Bone marrow aspirate smear: 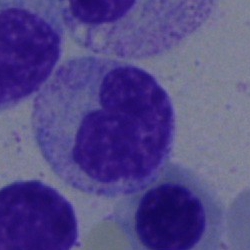 {"cell_type": "metamyelocyte"}